Pappenheim-stained; bone marrow aspirate smear; brightfield, 40× oil-immersion objective.
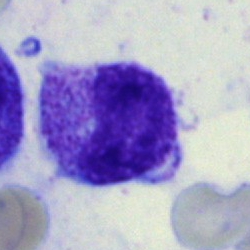

Impression → metamyelocyte.